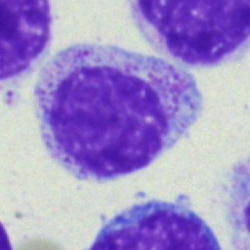
Q: What is shown here?
A: It is a myelocyte.